Cell of interest centered in the field; bone marrow aspirate smear: 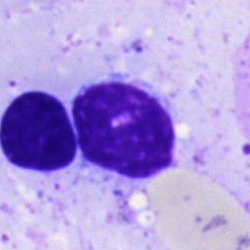 The classification is lymphocyte.